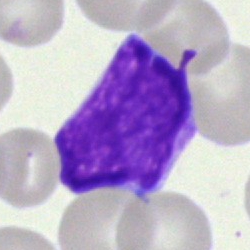Bone marrow smear showing a blast.